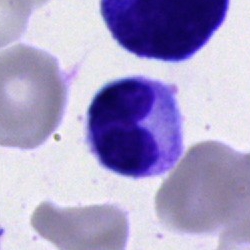 Q: Identify the cell.
A: A neutrophil (band).